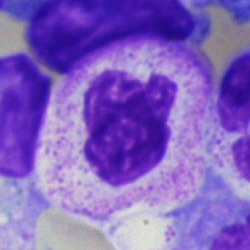Cell — polymorphonuclear neutrophil.